Peripheral blood smear. Cell of interest centered in the field.
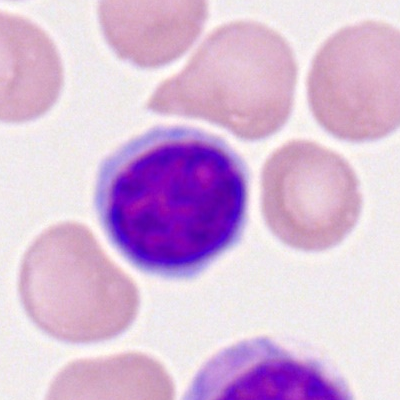

Morphology → lymphocyte.